40× objective, oil immersion; cell of interest centered in the field; bone marrow aspirate smear.
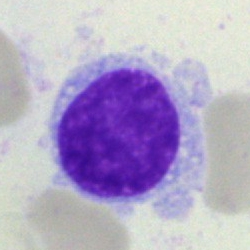

Showing a hairy cell.